Brightfield, 100× oil-immersion objective · peripheral blood film · Romanowsky-stained: 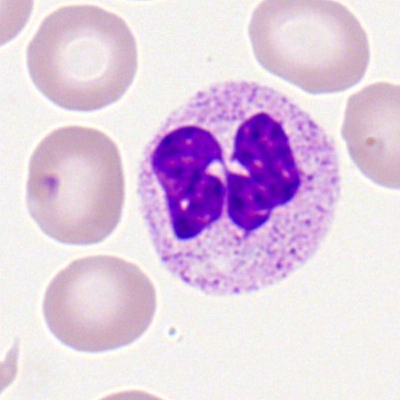

Cell at the center identified as a neutrophil (segmented).